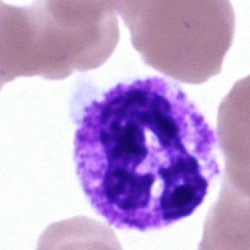 The classification is neutrophil (segmented).